Bone marrow aspirate smear
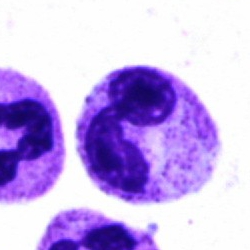Q: Identify the cell.
A: Neutrophil (segmented).